Bone marrow aspirate smear: 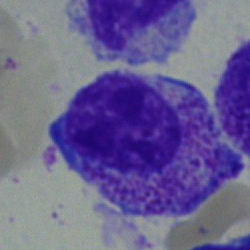 Q: What is shown here?
A: A myelocyte.